Pappenheim-stained. Bone marrow aspirate smear. Field centered on one cell
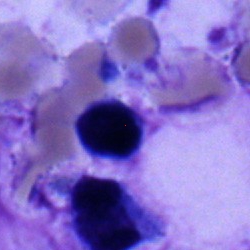

Classification = lymphocyte.